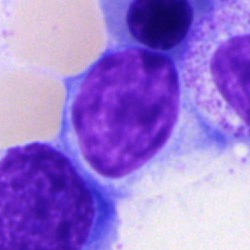Bone marrow aspirate smear, cell at the center — lymphocyte.